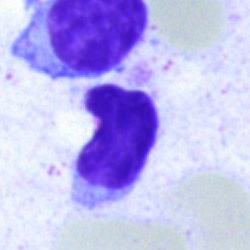
Bone marrow smear showing a lymphocyte.